Cell of interest centered in the field. Bone marrow smear — 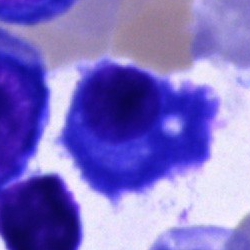 Showing a plasmacyte.